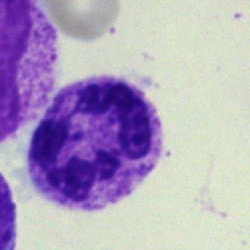

The morphological class is neutrophil (segmented).